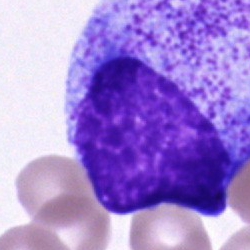

A progranulocyte.